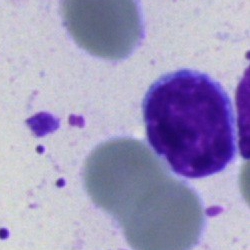Cell at the center identified as an artifact.